Bone marrow smear · image size 250×250 — 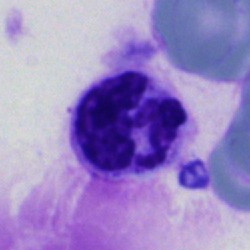 This is a neutrophil (segmented).